Pappenheim-stained. Bone marrow smear: 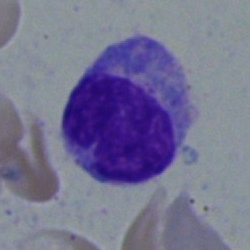{"cell_type": "monocyte"}